Bone marrow aspirate smear: 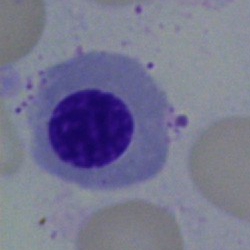
Morphology → erythroblast.